Peripheral blood film. 400 by 400 pixels:
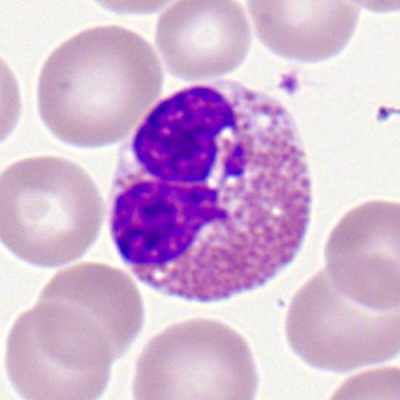Cell at the center identified as an eosinophilic granulocyte.